250 by 250 pixels · bone marrow smear: 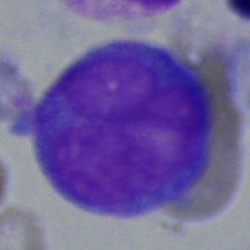
Morphology → blast.